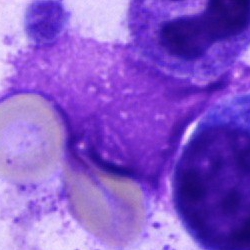 {"cell_type": "artefact"}